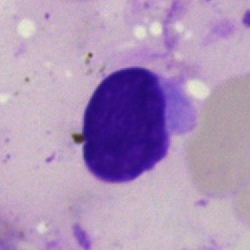

Bone marrow aspirate smear, cell at the center — artifact.